Single-cell crop · peripheral blood film · brightfield, 100× oil-immersion objective: 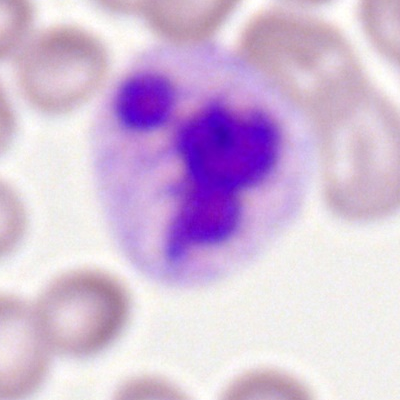A neutrophil (segmented).